Brightfield, 40× oil-immersion objective. Bone marrow smear:
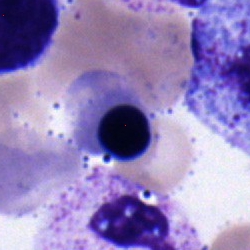

Classification — erythroblast.